Automated cell imaging (CellaVision DM96). 360×363 px. Peripheral blood film.
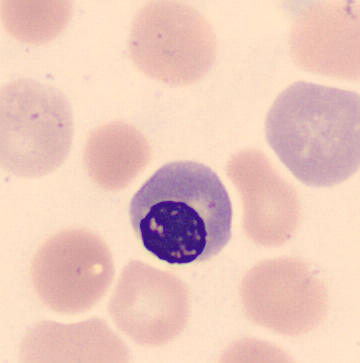
Cell: nucleated red blood cell.